250×250 px; Pappenheim-stained; bone marrow aspirate smear.
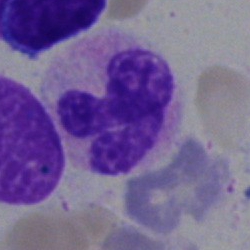 Cell at the center identified as a neutrophil (segmented).